Bone marrow smear · May-Grünwald-Giemsa/Pappenheim stain · 40× oil immersion — 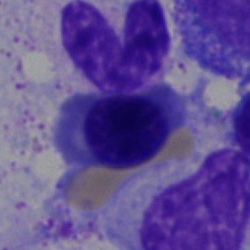Impression → normoblast.